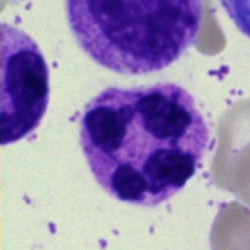
Q: Which cell type is shown here?
A: This is a polymorphonuclear neutrophil.